Bone marrow aspirate smear: 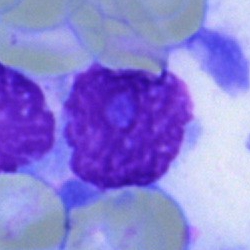

Specimen: bone marrow aspirate smear.
Cell: artifact.